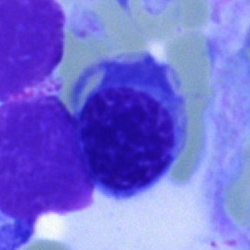

Specimen: bone marrow aspirate smear.
Morphological class: normoblast.
Lineage: erythroid.